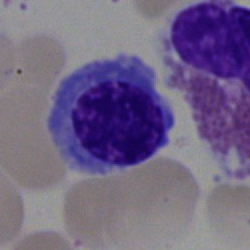

{"cell_type": "nucleated red cell", "lineage": "erythroid"}